Cell of interest centered in the field. Bone marrow aspirate smear
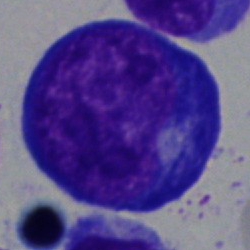Q: Identify the cell.
A: A pronormoblast.